Bone marrow aspirate smear:
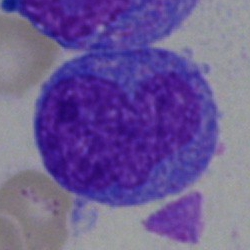
Morphological class — blast cell.